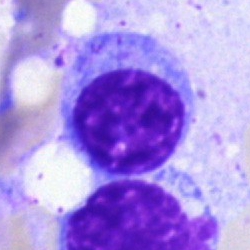
Bone marrow aspirate smear, cell at the center — lymphocyte.